Single-cell crop · peripheral blood film
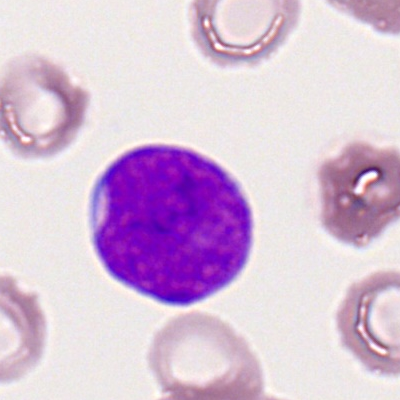
Impression → myeloid blast.